Bone marrow aspirate smear. 40× objective, oil immersion
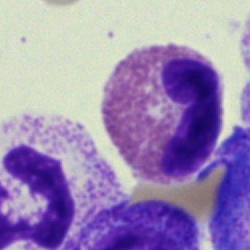
Impression → eosinophilic granulocyte.